400×400 px · peripheral blood film · field centered on one cell:
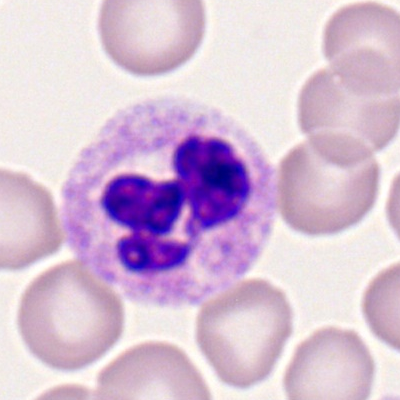

Cell at the center identified as a neutrophil (segmented).